Bone marrow smear:
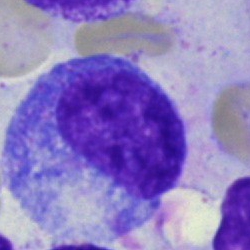

Showing a progranulocyte.